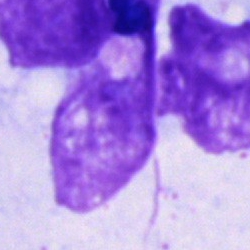Q: What is shown here?
A: Artifact.